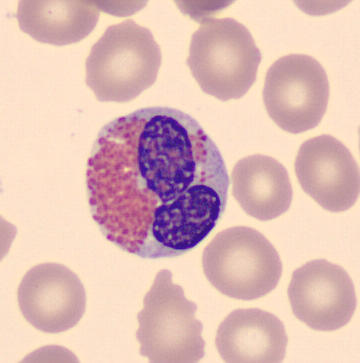
Morphological class = eosinophil. Peripheral blood film.